Bone marrow aspirate smear: 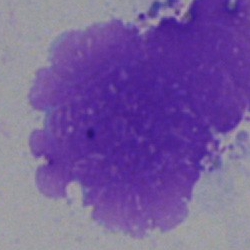

Q: What is shown here?
A: This is an artifact.